Bone marrow aspirate smear.
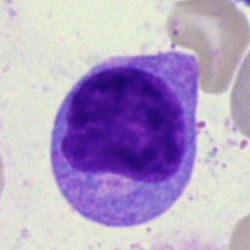Specimen: bone marrow aspirate smear.
Classification: myelocyte.